Bone marrow smear · cell of interest centered in the field.
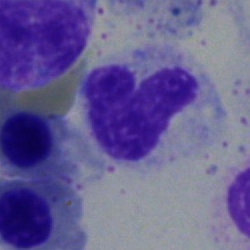 Specimen: bone marrow aspirate smear.
Cell: band-form neutrophil.